Field centered on one cell · bone marrow aspirate smear · May-Grünwald-Giemsa/Pappenheim stain:
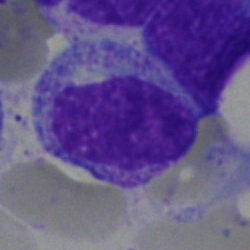{"cell_type": "myelocyte", "lineage": "myeloid"}